Bone marrow smear. Brightfield, 40× oil-immersion objective:
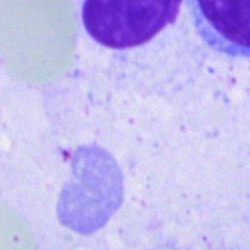

Cell at the center identified as an artefact.